Bone marrow smear; image size 250×250 — 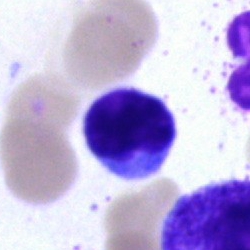
The cell is normoblast.